40× objective, oil immersion; bone marrow smear:
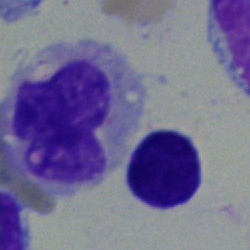

Cell: lymphocyte.